Bone marrow smear
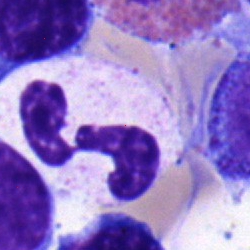

Cell at the center identified as a neutrophil (segmented).